Bone marrow aspirate smear.
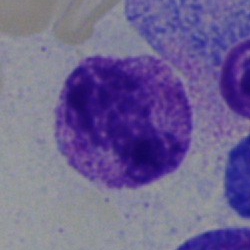

Cell at the center identified as a neutrophil (segmented).